Bone marrow aspirate smear:
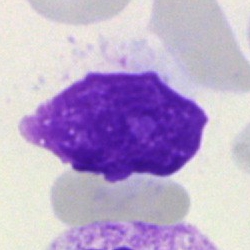

Cell: smudge cell.